Bone marrow aspirate smear — 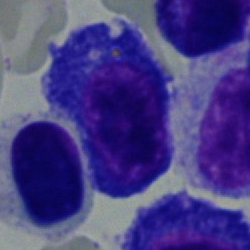Impression — nucleated red blood cell.